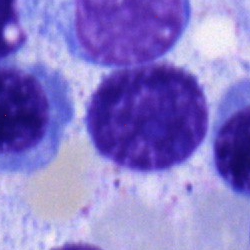
A lymphocyte.